250×250 px. 40× oil immersion. Bone marrow aspirate smear.
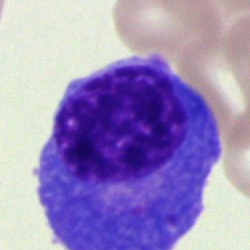
Q: What cell is this?
A: A plasmacyte.